Brightfield microscopy, 40× oil immersion. May-Grünwald-Giemsa stain. Bone marrow aspirate smear
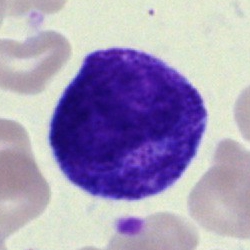

Myelocyte.